Bone marrow smear — 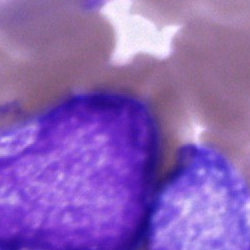
Morphological class = artefact.